Bone marrow smear
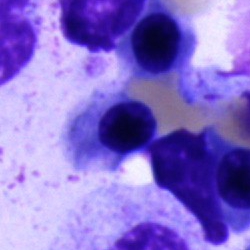

Normoblast.